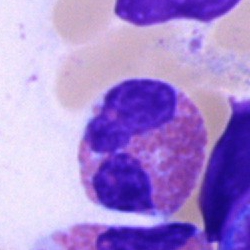

Specimen: bone marrow aspirate smear.
Cell type: eosinophilic granulocyte.
Lineage: myeloid.